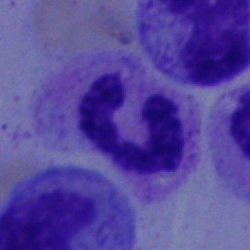Morphological class — band-form neutrophil.